Cell of interest centered in the field · bone marrow smear
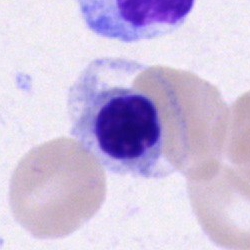 The classification is nucleated red cell.